Peripheral blood smear. 100× oil immersion: 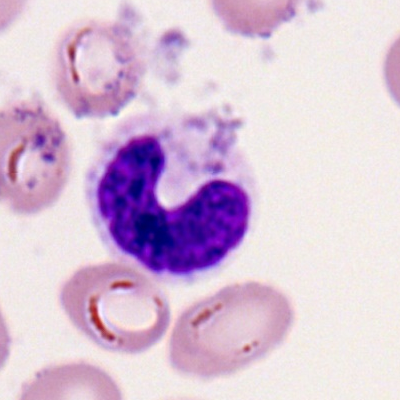
Q: What is the morphological classification of this cell?
A: Stab cell.